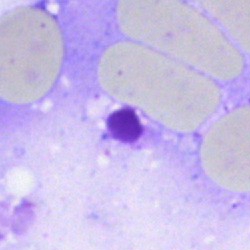 Specimen: bone marrow aspirate smear.
Morphological class: artefact.